250×250 · May-Grünwald-Giemsa stain · bone marrow aspirate smear — 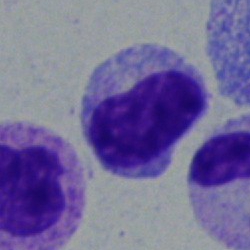Specimen: bone marrow aspirate smear.
Cell type: lymphocyte.
Lineage: lymphoid.